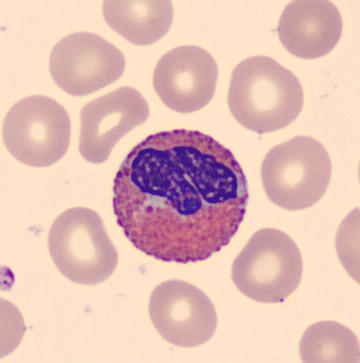

Peripheral blood film; field centered on one cell.
The cell shown is an eosinophil.